250×250 px · bone marrow aspirate smear — 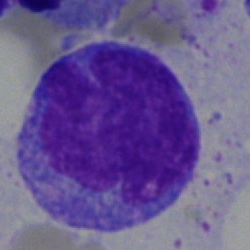Q: What type of cell is this?
A: It is a monocyte.